Bone marrow aspirate smear · May-Grünwald-Giemsa stain.
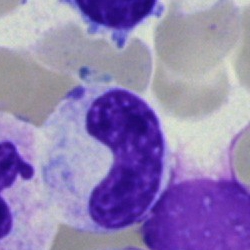 Cell at the center identified as a neutrophil (band).